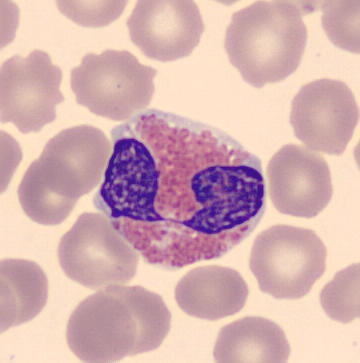

Cropped around one cell; peripheral blood smear. Classification = eosinophil.